Image size 250×250. Bone marrow smear — 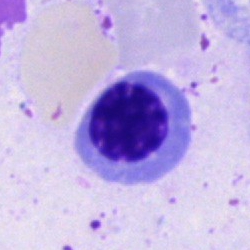

{"cell_type": "normoblast", "lineage": "erythroid"}